Bone marrow smear — 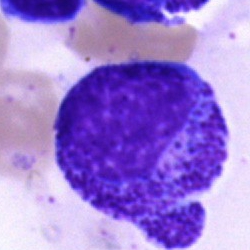 Q: What is shown here?
A: This is a progranulocyte.